May-Grünwald-Giemsa stain; bone marrow aspirate smear: 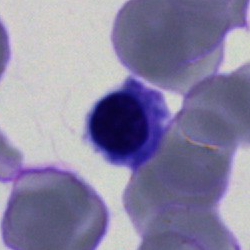

Morphology consistent with a normoblast.